Bone marrow aspirate smear: 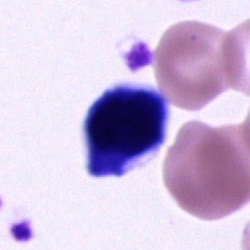 Q: Which cell type is shown here?
A: It is an unidentifiable cell.